Peripheral blood film:
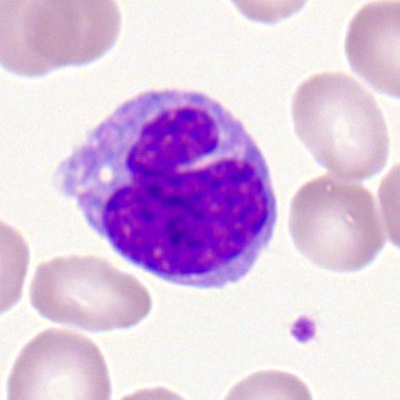

Q: Which cell type is shown here?
A: This is a monocyte.